Peripheral blood smear.
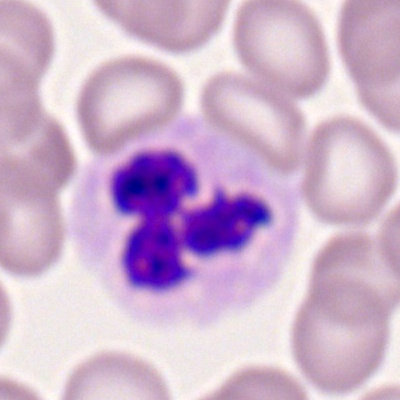Impression → polymorphonuclear neutrophil.